Bone marrow aspirate smear: 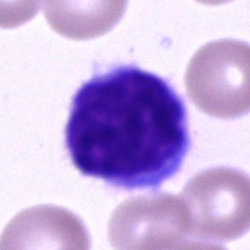
Cell type = lymphocyte.